Bone marrow smear; 250×250 — 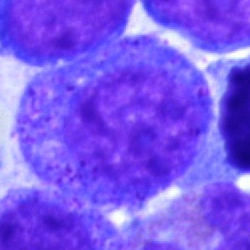
The classification is promyelocyte.